250×250 · bone marrow aspirate smear · cropped around one cell.
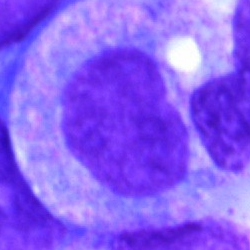
Cell — progranulocyte.